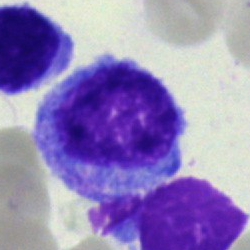

Cell type — blast.